Bone marrow smear.
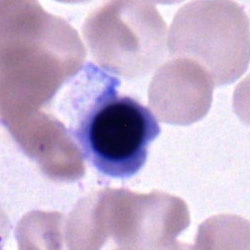 Showing a nucleated red cell.